Bone marrow aspirate smear · cell of interest centered in the field — 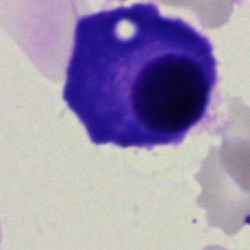 Morphology consistent with a plasma cell.